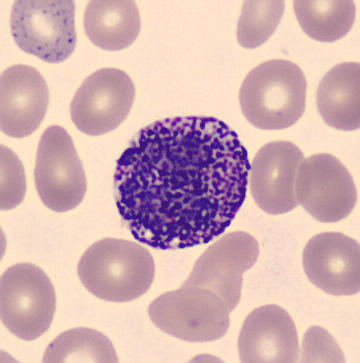Preparation: Peripheral blood film. 360 by 363 pixels. The cell type is basophil.